Cropped around one cell. May-Grünwald-Giemsa stain. Bone marrow aspirate smear — 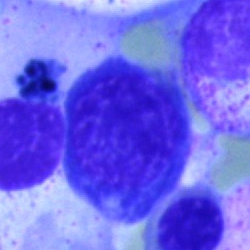Q: What is shown here?
A: A normoblast.